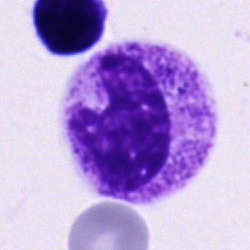 Q: Which cell type is shown here?
A: A metamyelocyte.